Bone marrow aspirate smear
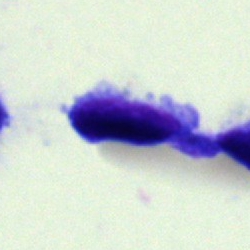
Impression — artifact.